Bone marrow aspirate smear. Brightfield, 40× oil-immersion objective: 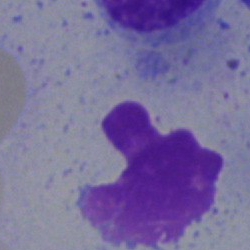
Q: What is shown here?
A: An artefact.